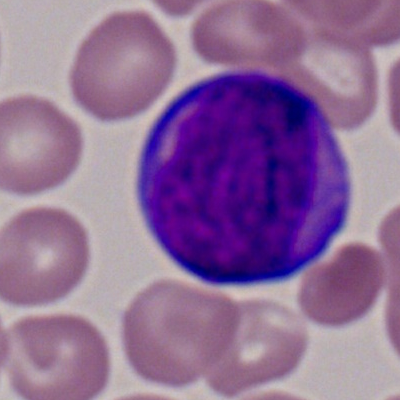 The morphological class is myeloid blast.